Peripheral blood film. Romanowsky-type stain. Image size 400×400 — 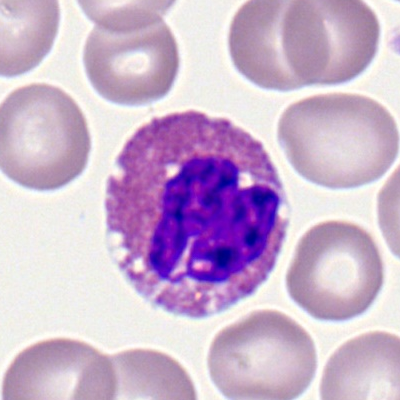 Cell: eosinophilic granulocyte.